Bone marrow aspirate smear.
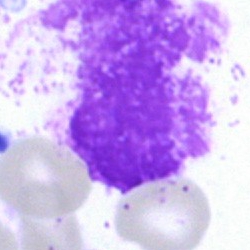 Cell — artifact.